Bone marrow aspirate smear — 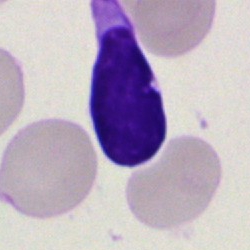Showing a lymphocyte.